Bone marrow aspirate smear; 250×250 px
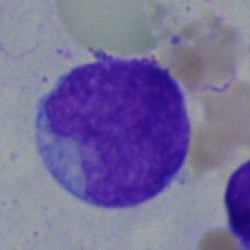 This is a blast.